Peripheral blood film; Romanowsky-stained.
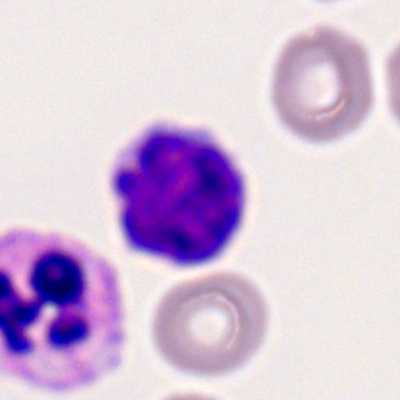 Showing a lymphocyte.